Bone marrow smear:
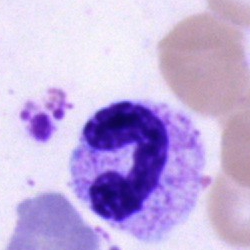
{"cell_type": "stab cell"}